Bone marrow smear. Single-cell crop — 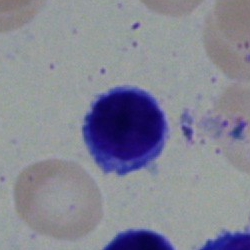
Specimen: bone marrow aspirate smear.
Cell type: lymphocyte.
Lineage: lymphoid.